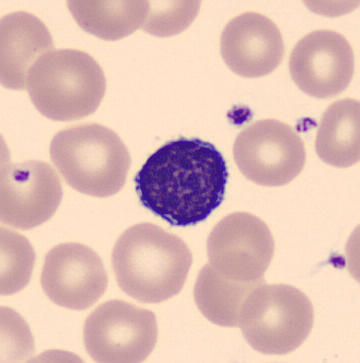Cell type — lymphocyte.
Peripheral blood film.